Bone marrow aspirate smear — 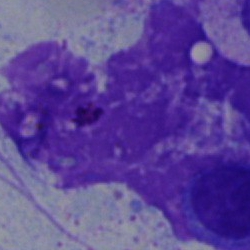
This is an artifact.